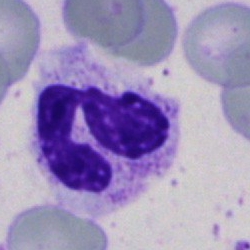 Q: What type of cell is this?
A: It is a neutrophil (segmented).